Bone marrow aspirate smear: 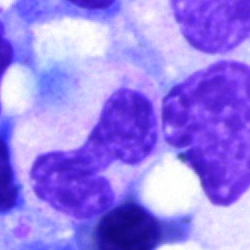Stab cell.